Bone marrow aspirate smear
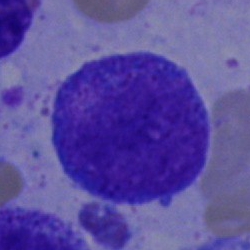
Showing a progranulocyte.